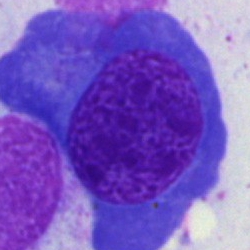
The cell shown is a normoblast.